Bone marrow smear:
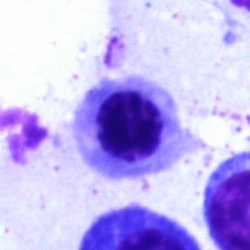{"cell_type": "nucleated red cell"}